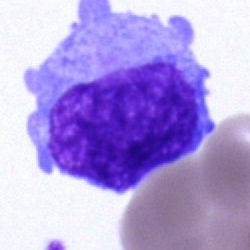

Morphology consistent with a blast cell.